Bone marrow aspirate smear: 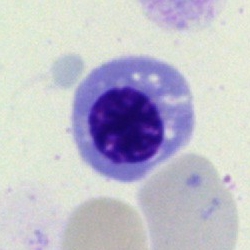

Classification — nucleated red blood cell.